Bone marrow aspirate smear.
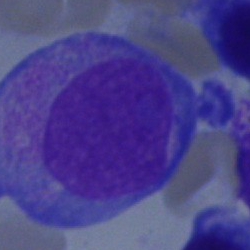 Cell at the center identified as a progranulocyte.